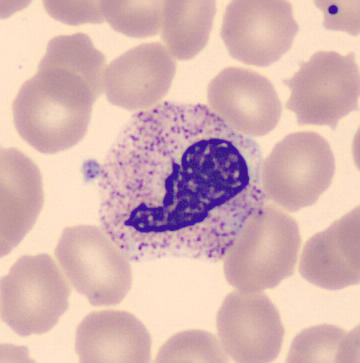Showing a neutrophil (band). Preparation: CellaVision DM96. Peripheral blood smear.